May-Grünwald-Giemsa stain; bone marrow smear; cell of interest centered in the field — 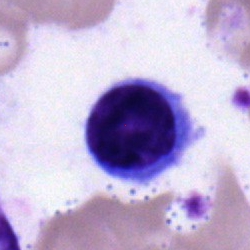
Q: What type of cell is this?
A: This is a lymphocyte.